Peripheral blood film:
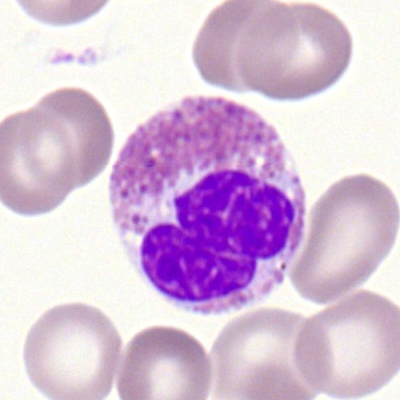

The cell shown is an eosinophil.